Bone marrow smear:
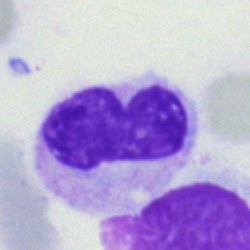
Morphology → neutrophil (band).